Bone marrow smear:
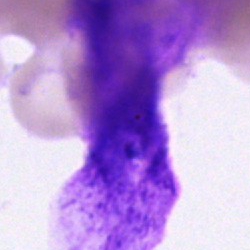 {"cell_type": "artefact"}